Bone marrow smear. Brightfield, 40× oil-immersion objective — 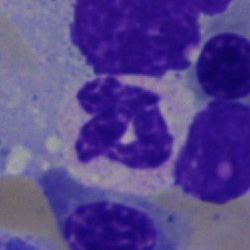Morphology consistent with a neutrophil (segmented).